Bone marrow aspirate smear
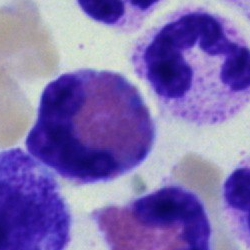

Specimen: bone marrow smear.
Cell type: segmented neutrophil.
Lineage: myeloid.